Bone marrow aspirate smear
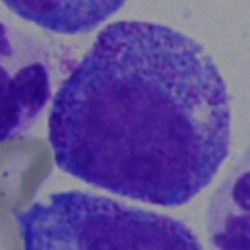

Q: What is the morphological classification of this cell?
A: It is a progranulocyte.